MGG-stained. Bone marrow smear. 250×250
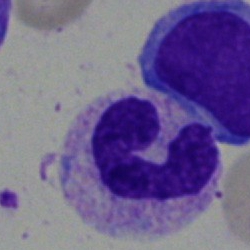

Cell type = neutrophil (band).